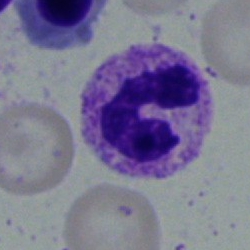

Morphological class — polymorphonuclear neutrophil.